Bone marrow smear; 250×250 px — 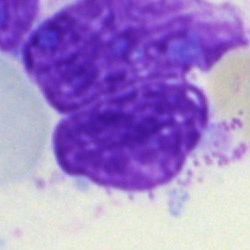Cell type: artifact.